Bone marrow smear · 40× objective, oil immersion · Pappenheim-stained — 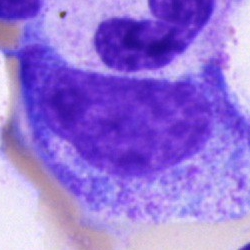The cell shown is a progranulocyte.